Bone marrow aspirate smear; May-Grünwald-Giemsa/Pappenheim stain
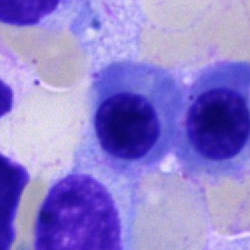

This is an erythroblast.